Single-cell crop · bone marrow smear
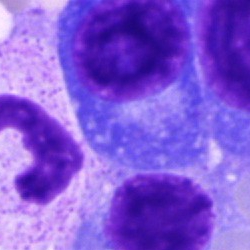The cell shown is a plasmacyte.